Single-cell crop · bone marrow aspirate smear
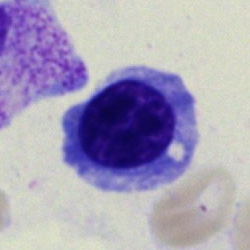

Cell = erythroblast.